Bone marrow aspirate smear; brightfield microscopy, 40× oil immersion — 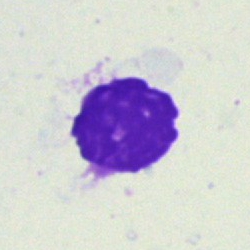

Impression — artefact.